Brightfield, 40× oil-immersion objective · May-Grünwald-Giemsa/Pappenheim stain · bone marrow smear
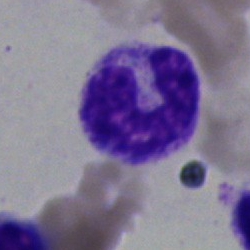Showing a band-form neutrophil.